250×250 px · bone marrow smear:
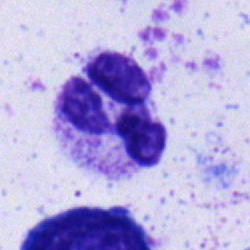
Morphology → neutrophil (segmented).